Peripheral blood film.
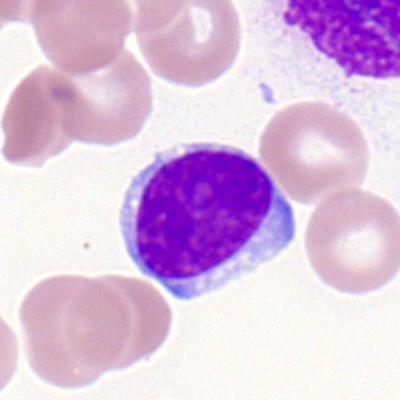 Specimen: peripheral blood film.
Cell type: lymphocyte.